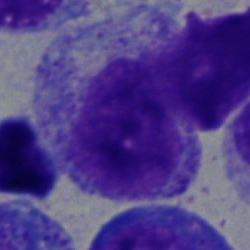

Bone marrow aspirate smear, cell at the center — myelocyte.